Bone marrow aspirate smear:
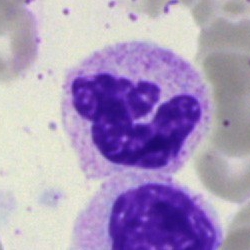
Q: Identify the cell.
A: This is a neutrophil (segmented).